Bone marrow smear — 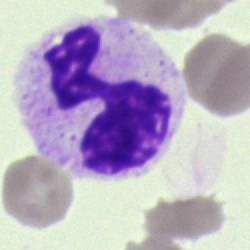Polymorphonuclear neutrophil.